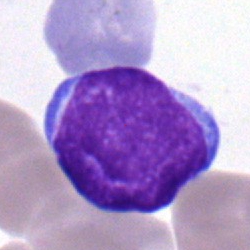

Q: What cell is this?
A: This is a blast.